Peripheral blood film; 400 by 400 pixels: 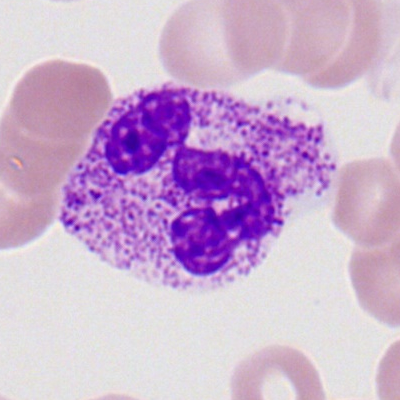Segmented neutrophil.